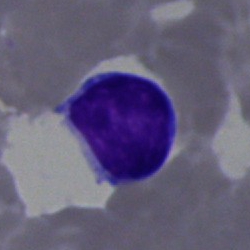Classification = lymphocyte.